CellaVision DM96 digital cell image · May-Grünwald-Giemsa-stained · peripheral blood smear:
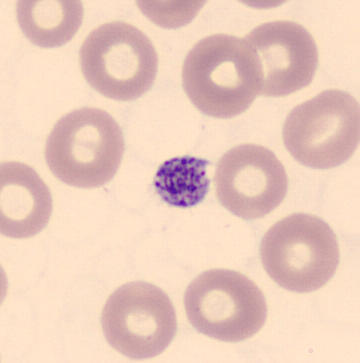A thrombocyte.